40× objective, oil immersion · May-Grünwald-Giemsa stain · bone marrow aspirate smear.
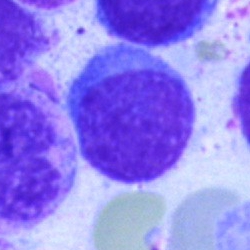

The cell shown is a lymphocyte.